Bone marrow aspirate smear · 250 by 250 pixels · Pappenheim-stained:
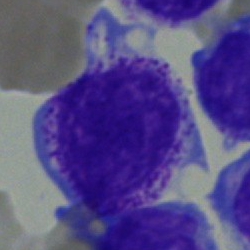
Specimen: bone marrow aspirate smear.
Cell: progranulocyte.
Lineage: myeloid.